Bone marrow aspirate smear · 40× objective, oil immersion:
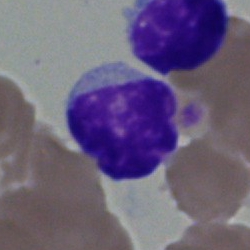

Q: What cell is this?
A: Lymphocyte.